Bone marrow aspirate smear · 250×250 px: 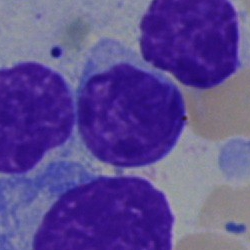

Cell — lymphocyte.